Image size 250×250. Bone marrow aspirate smear
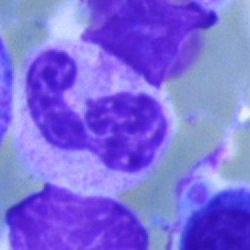Classification = neutrophil (segmented).